Bone marrow aspirate smear.
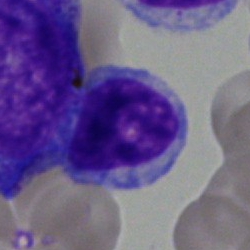Cell at the center identified as a lymphocyte.